Image size 250×250; May-Grünwald-Giemsa/Pappenheim stain; bone marrow smear.
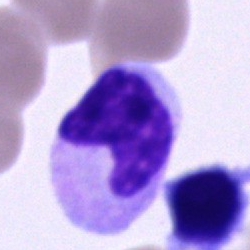
Cell type — unidentifiable cell.